Bone marrow aspirate smear:
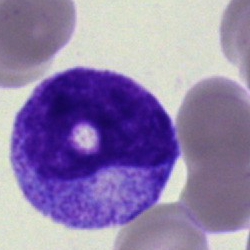

Impression → promyelocyte.